Bone marrow aspirate smear
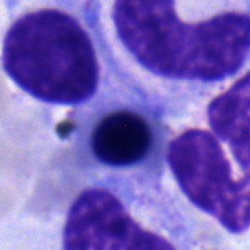 This is a nucleated red blood cell.